Bone marrow aspirate smear:
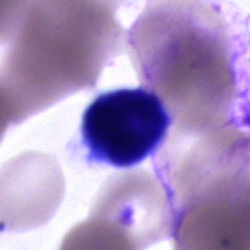

Specimen: bone marrow smear.
Classification: unidentifiable cell.